Bone marrow aspirate smear · brightfield, 40× oil-immersion objective · 250 by 250 pixels:
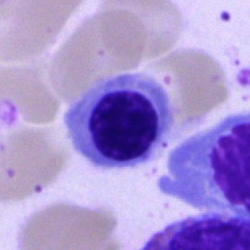Cell at the center identified as an erythroblast.